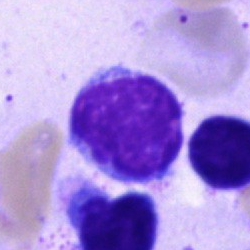 Lymphocyte.